Bone marrow smear.
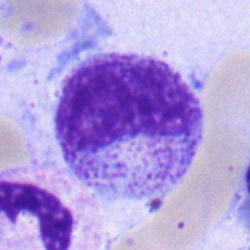 {"cell_type": "metamyelocyte", "lineage": "myeloid"}